250×250 · May-Grünwald-Giemsa stain · bone marrow aspirate smear
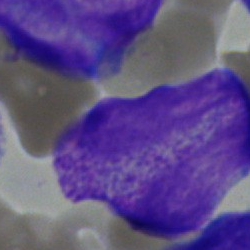 Morphology — blast.